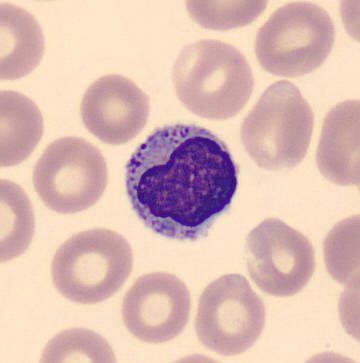

Image: Peripheral blood film.
{"cell_type": "lymphocyte", "lineage": "lymphoid"}